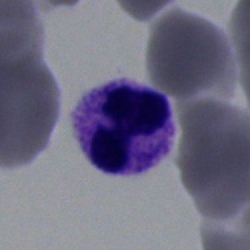The cell is segmented neutrophil.